Bone marrow aspirate smear — 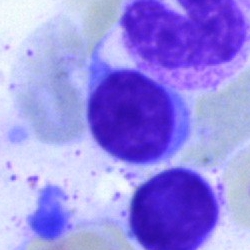

Classification: lymphocyte.